Bone marrow aspirate smear: 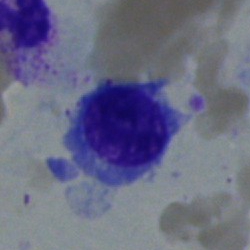 Morphological class: lymphocyte.